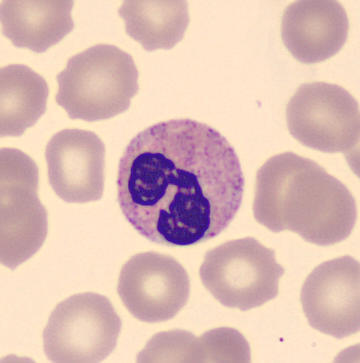Showing a band-form neutrophil.